Bone marrow smear:
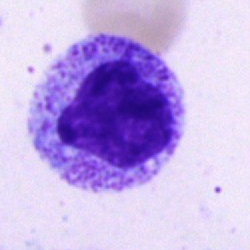 Specimen: bone marrow smear.
Cell type: progranulocyte.
Lineage: myeloid.